Bone marrow aspirate smear — 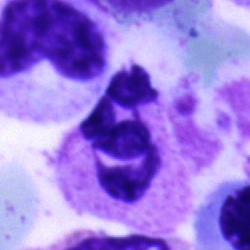
Morphology → segmented neutrophil.